Single-cell crop · peripheral blood smear · May Grünwald-Giemsa stain: 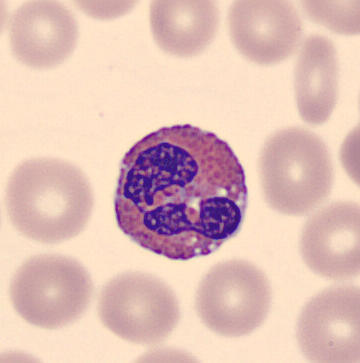Cell type — eosinophil.